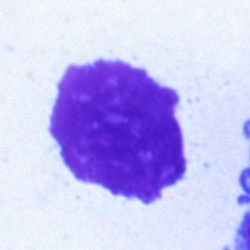 Single-cell crop from a bone marrow smear: artefact.